Peripheral blood film · M8 digital microscope (Precipoint), 100× oil immersion · single-cell crop.
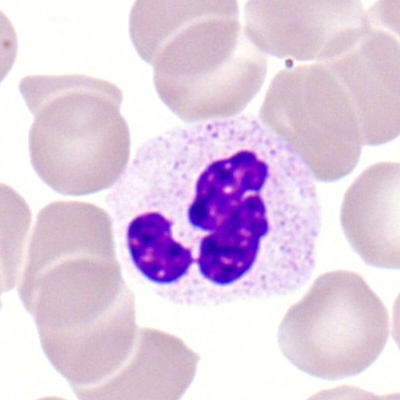
Morphology consistent with a polymorphonuclear neutrophil.